Bone marrow smear.
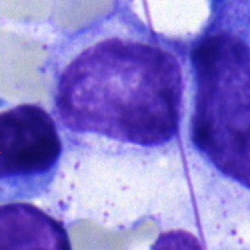Impression — myelocyte.